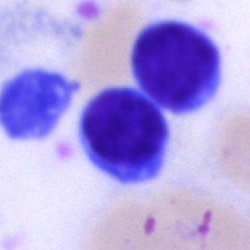

Specimen: bone marrow aspirate smear.
Morphological class: lymphocyte.
Lineage: lymphoid.